M8 digital microscope (Precipoint), 100× oil immersion; peripheral blood smear
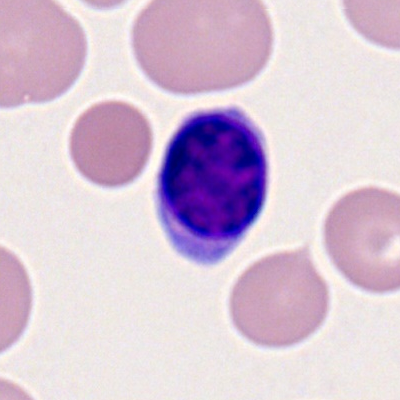{"cell_type": "typical lymphocyte", "lineage": "lymphoid"}